Bone marrow smear.
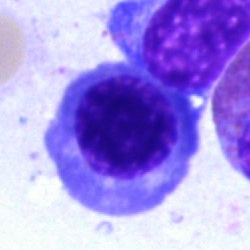 Cell: nucleated red cell.